Peripheral blood smear
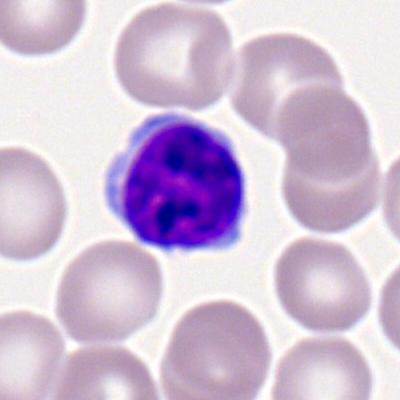 Lymphocyte.